250×250 px. Bone marrow smear
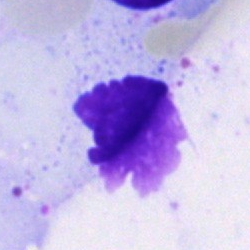 Morphological class: artefact.